Bone marrow smear
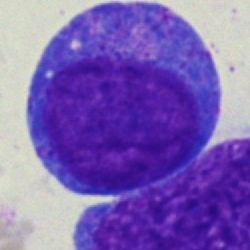
A progranulocyte.